Bone marrow smear; 40× oil immersion.
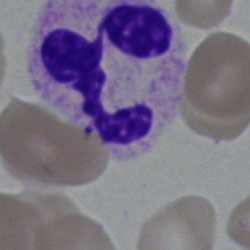 Q: What is the morphological classification of this cell?
A: It is a segmented neutrophil.